Bone marrow aspirate smear:
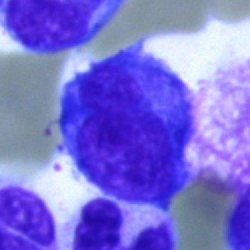Q: What is shown here?
A: A blast.